Bone marrow aspirate smear: 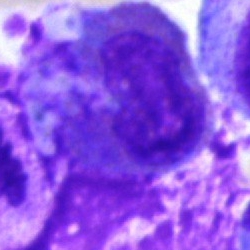 Morphological class — artefact.